Bone marrow aspirate smear.
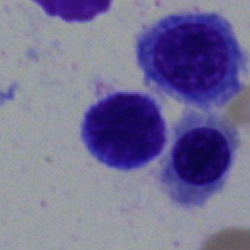{"cell_type": "lymphocyte", "lineage": "lymphoid"}